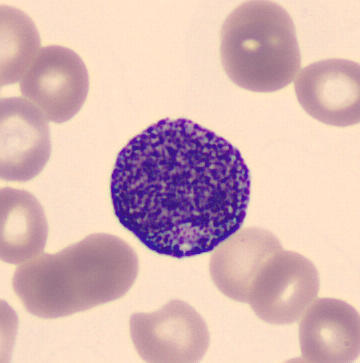Specimen: peripheral blood film.
Morphological class: promyelocyte.